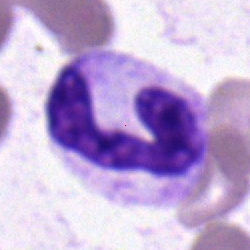Specimen: bone marrow smear.
Cell type: band-form neutrophil.
Lineage: myeloid.